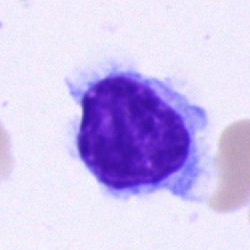 Q: What is the morphological classification of this cell?
A: It is a lymphocyte.